Bone marrow smear: 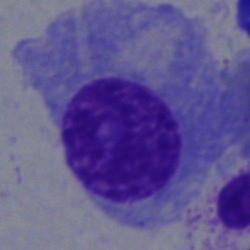 This is a plasma cell.